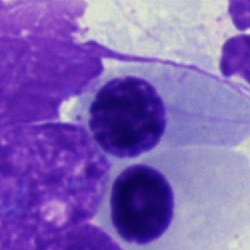 The cell type is erythroblast.